Bone marrow aspirate smear.
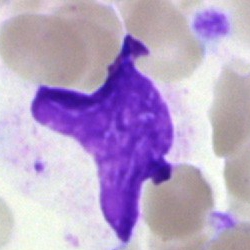
Cell at the center identified as an artefact.